Bone marrow smear.
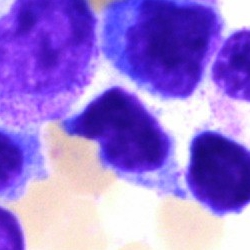
Q: What is the morphological classification of this cell?
A: Lymphocyte.